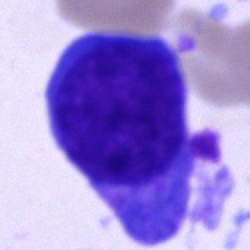

Plasma cell.